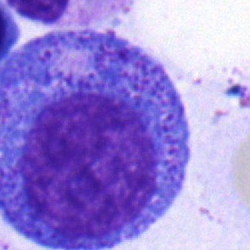Bone marrow aspirate smear, cell at the center — promyelocyte.